Bone marrow aspirate smear:
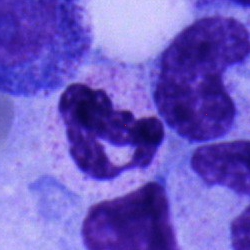
Specimen: bone marrow aspirate smear.
Cell type: neutrophil (segmented).